Bone marrow smear — 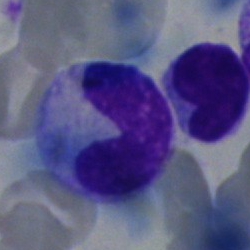 This is a band-form neutrophil.